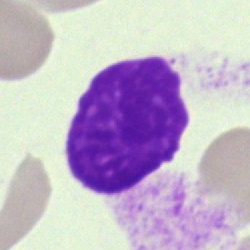

Q: What is shown here?
A: This is an artefact.